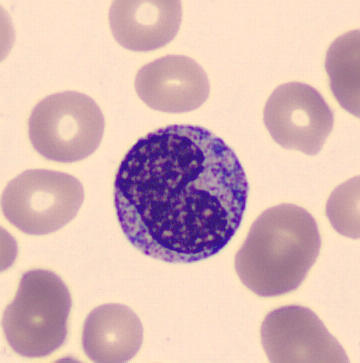

The cell type is metamyelocyte.

Peripheral blood film.